Brightfield microscopy, 40× oil immersion · bone marrow aspirate smear
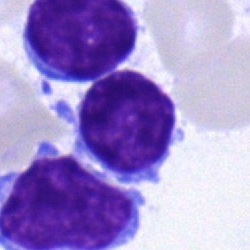Specimen: bone marrow aspirate smear.
Cell: lymphocyte.
Lineage: lymphoid.